Bone marrow smear:
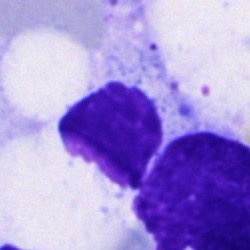This is an artefact.